Bone marrow aspirate smear; cropped around one cell; May-Grünwald-Giemsa/Pappenheim stain
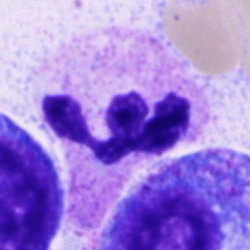The cell type is neutrophil (segmented).